Bone marrow smear. May-Grünwald-Giemsa stain
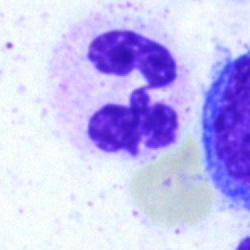

Q: What is the morphological classification of this cell?
A: Segmented neutrophil.